Bone marrow aspirate smear; field centered on one cell: 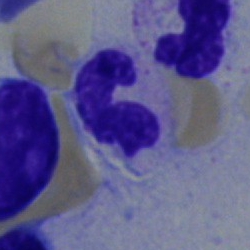Morphology → polymorphonuclear neutrophil.